Bone marrow smear. Cropped around one cell: 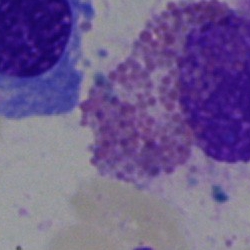 Q: What is the morphological classification of this cell?
A: This is an eosinophil.